Bone marrow smear · brightfield microscopy, 40× oil immersion:
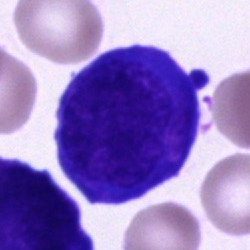Morphology consistent with an unidentifiable cell.